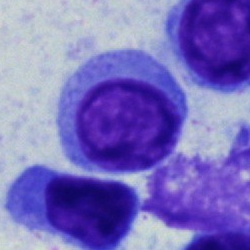
Morphology → lymphocyte.